Bone marrow smear. Cropped around one cell
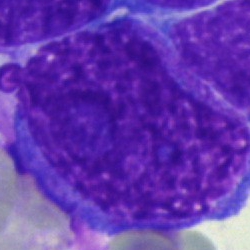 Q: Which cell type is shown here?
A: This is a blast.